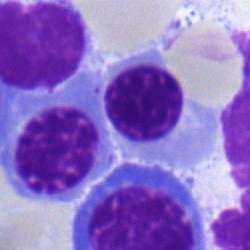Bone marrow aspirate smear, cell at the center — erythroblast.